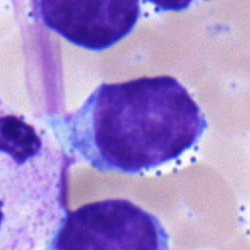
Lymphocyte.